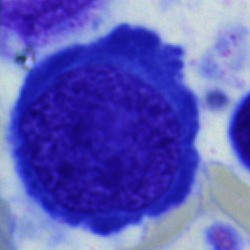Classification = normoblast.